Bone marrow aspirate smear
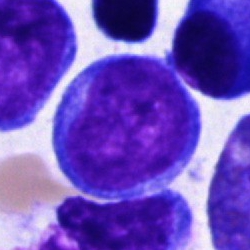A blast.